Brightfield, 40× oil-immersion objective · bone marrow smear
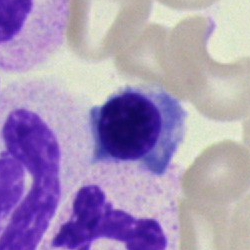 Q: What is the morphological classification of this cell?
A: Erythroblast.